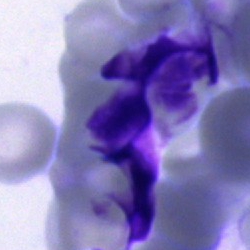
Specimen: bone marrow smear.
Cell type: artefact.